Bone marrow smear
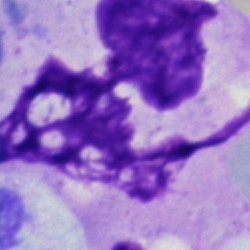 {"cell_type": "artefact"}